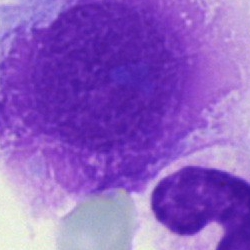Morphology — artefact.